Bone marrow aspirate smear; 250×250:
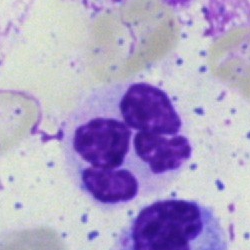
Segmented neutrophil.